Bone marrow smear. Brightfield, 40× oil-immersion objective.
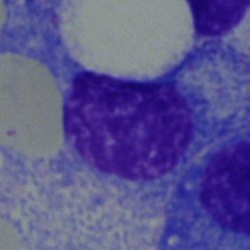
Morphological class — plasma cell.